Peripheral blood film. Romanowsky-type stain: 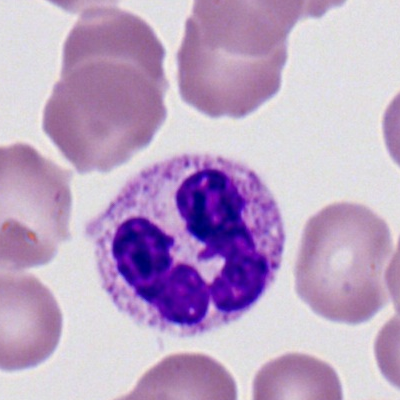 Classification — polymorphonuclear neutrophil.